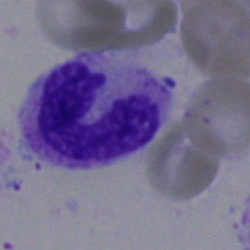

Single-cell crop from a bone marrow smear: stab cell.